Peripheral blood smear · 400 by 400 pixels: 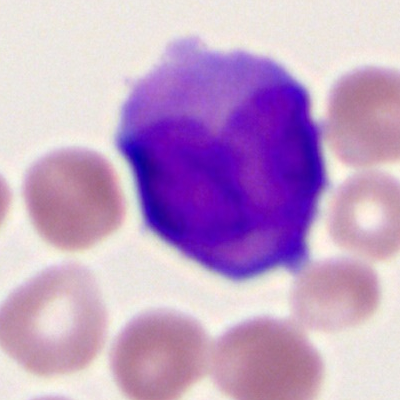

Cell type = bilobed promyelocyte.